Peripheral blood smear.
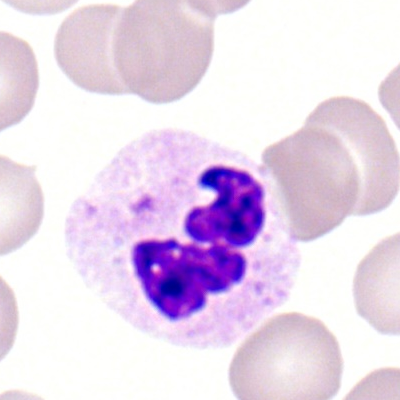 Cell: neutrophil (segmented).